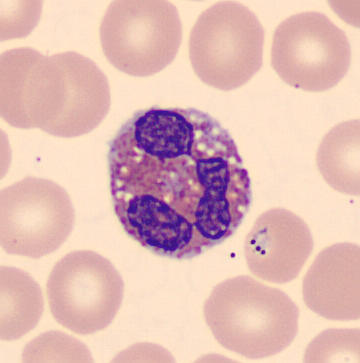This is an eosinophilic granulocyte.